Bone marrow smear. Single-cell crop.
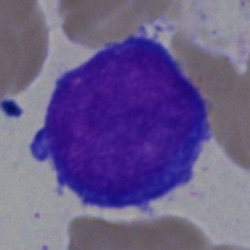 Q: Identify the cell.
A: A proerythroblast.